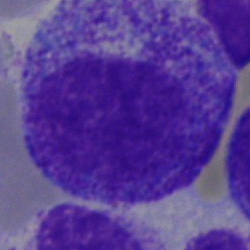Specimen: bone marrow smear.
Morphological class: promyelocyte.
Lineage: myeloid.